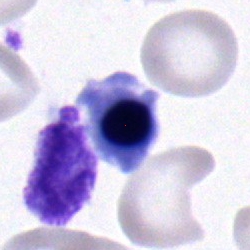

Cell type = normoblast.